Pappenheim-stained · field centered on one cell · bone marrow aspirate smear.
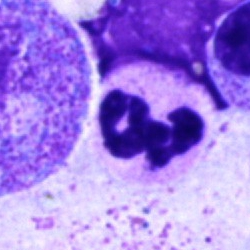
{"cell_type": "segmented neutrophil", "lineage": "myeloid"}